Bone marrow aspirate smear · 40× oil immersion · cell of interest centered in the field
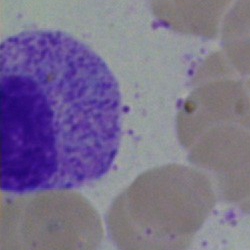Impression — myelocyte.